Bone marrow smear · single-cell crop · 40× objective, oil immersion: 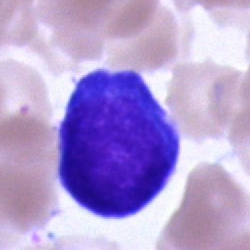Showing a pronormoblast.